Bone marrow aspirate smear.
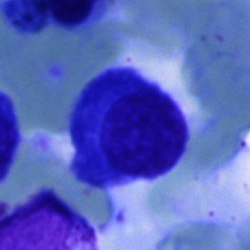

Q: Which cell type is shown here?
A: This is a plasmacyte.